Bone marrow smear — 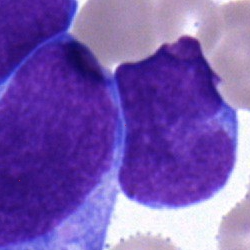 Q: What is the morphological classification of this cell?
A: Blast.